Peripheral blood smear. CellaVision DM96:
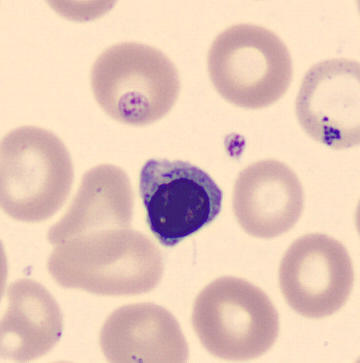 Q: What is shown here?
A: It is a nucleated red cell.